Bone marrow aspirate smear:
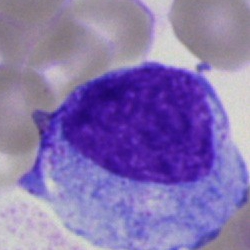 Q: What is the morphological classification of this cell?
A: This is a promyelocyte.